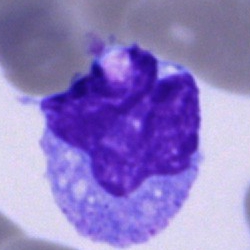 Monocyte.